Bone marrow smear · brightfield, 40× oil-immersion objective
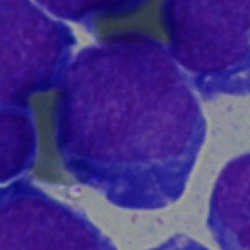
Classification — blast.